Bone marrow smear; single-cell crop.
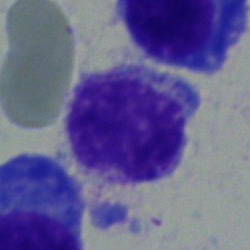Specimen: bone marrow smear.
Classification: myelocyte.
Lineage: myeloid.